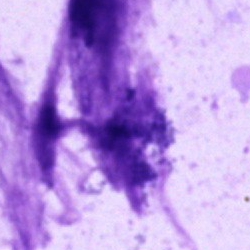

Impression — artefact.